Peripheral blood film:
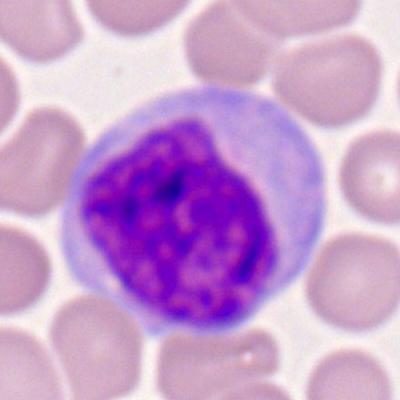 A monocyte.